Bone marrow smear. Image size 250×250:
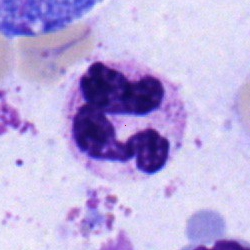

Showing a neutrophil (segmented).